Bone marrow smear · cell of interest centered in the field:
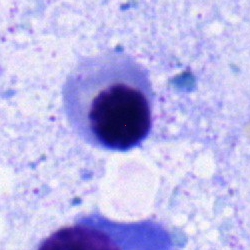 {"cell_type": "normoblast"}